Bone marrow smear — 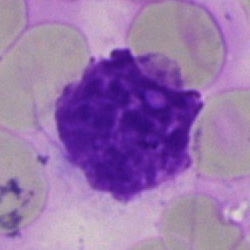Cell at the center identified as an artefact.